Bone marrow smear.
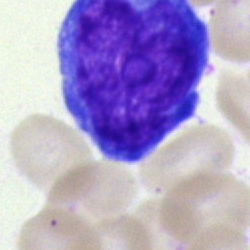

Classification — blast.